Bone marrow smear: 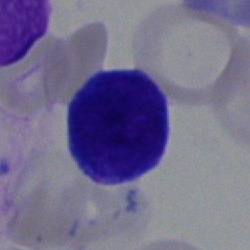 Impression → lymphocyte.